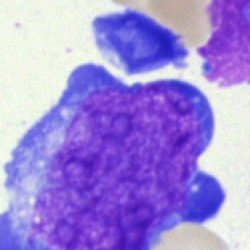Q: What cell is this?
A: Blast cell.